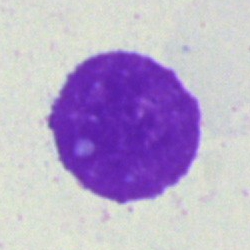 Specimen: bone marrow smear.
Classification: artefact.